Pappenheim-stained; bone marrow smear.
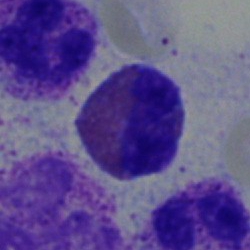

Cell type — eosinophil.